Peripheral blood smear
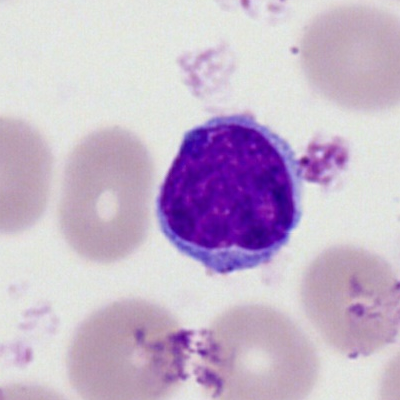
Morphology consistent with a lymphocyte.